40× oil immersion · bone marrow smear.
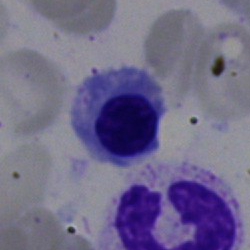
{"cell_type": "nucleated red cell"}